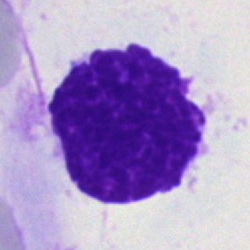 Classification: artefact.